Bone marrow aspirate smear: 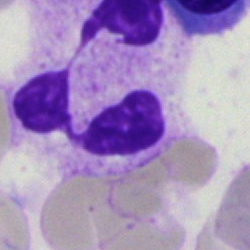

Cell at the center identified as a polymorphonuclear neutrophil.